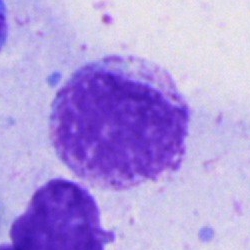Specimen: bone marrow smear.
Morphological class: artifact.